Peripheral blood film.
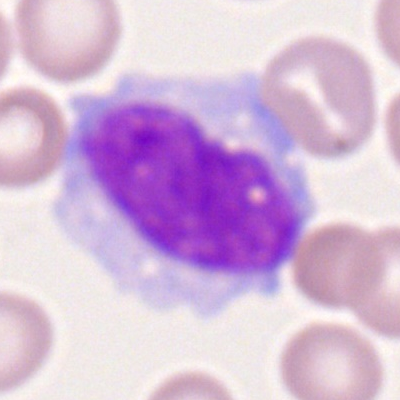 Q: What type of cell is this?
A: A monocyte.